Bone marrow aspirate smear. 250 by 250 pixels. Single-cell crop — 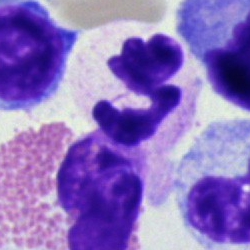 The cell shown is a segmented neutrophil.